Bone marrow aspirate smear — 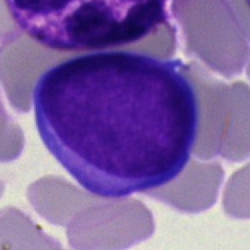Blast.